Bone marrow aspirate smear — 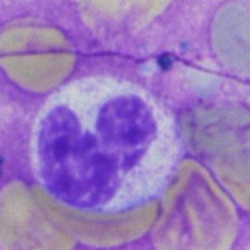Q: Which cell type is shown here?
A: It is a segmented neutrophil.